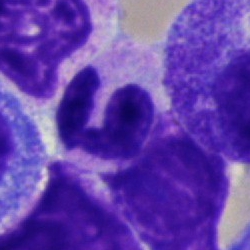

{"cell_type": "polymorphonuclear neutrophil"}